Bone marrow aspirate smear:
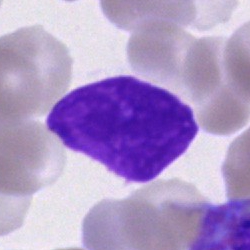The cell is artefact.